Bone marrow smear · field centered on one cell — 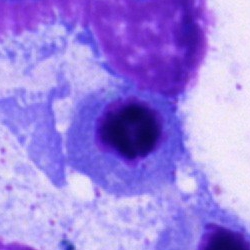Morphological class: nucleated red blood cell.